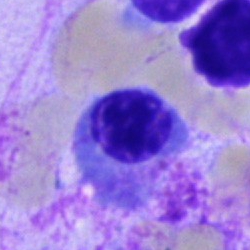Q: What type of cell is this?
A: An erythroblast.